Brightfield, 40× oil-immersion objective; bone marrow aspirate smear
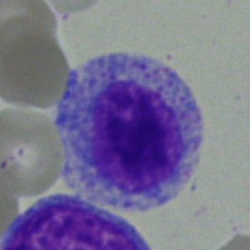The cell is myelocyte.